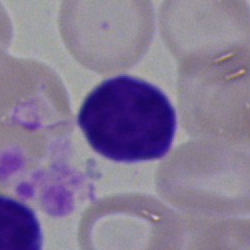
Q: What is shown here?
A: A lymphocyte.